Bone marrow aspirate smear:
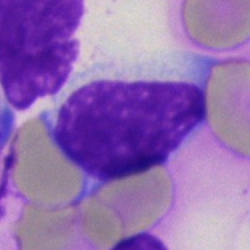 Cell type: lymphocyte.